Bone marrow aspirate smear.
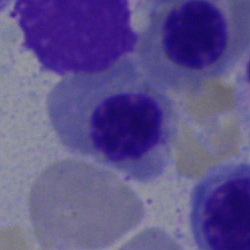

Classification — erythroblast.